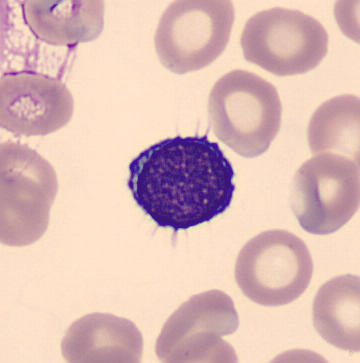 The cell type is lymphocyte.

Preparation: Peripheral blood smear.